250×250 px. Bone marrow aspirate smear. Field centered on one cell
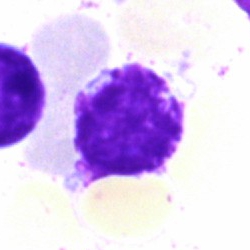

Cell type — artefact.